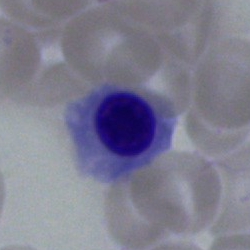
Bone marrow smear showing a normoblast.